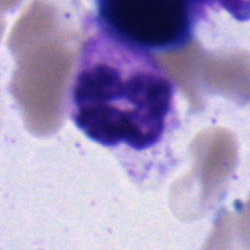

Q: Which cell type is shown here?
A: This is a polymorphonuclear neutrophil.